Pappenheim-stained; bone marrow aspirate smear — 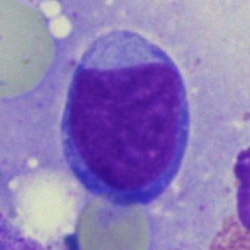

Morphological class — blast.